Peripheral blood smear.
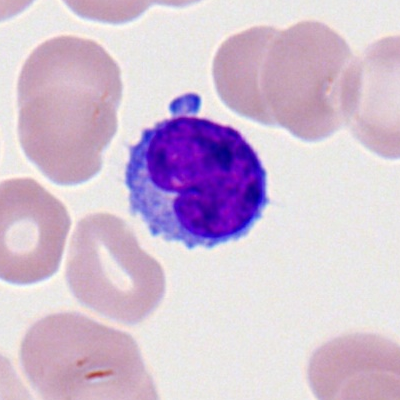Q: Identify the cell.
A: It is a typical lymphocyte.